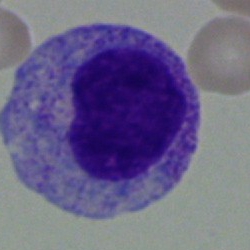
Specimen: bone marrow aspirate smear.
Classification: myelocyte.
Lineage: myeloid.